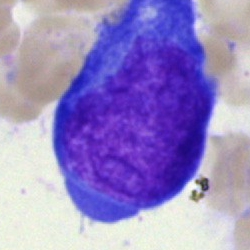
{"cell_type": "blast cell"}